Bone marrow smear · brightfield microscopy, 40× oil immersion:
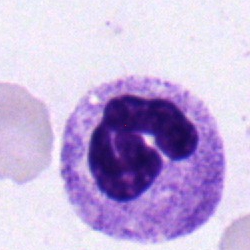

This is a neutrophil (segmented).